40× oil immersion. Bone marrow aspirate smear:
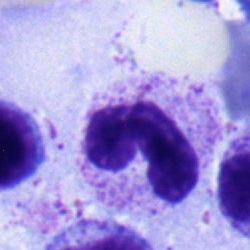

Specimen: bone marrow aspirate smear.
Classification: band neutrophil.
Lineage: myeloid.